Bone marrow smear. 40× oil immersion.
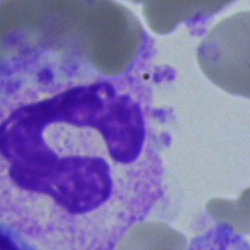

Specimen: bone marrow aspirate smear.
Morphological class: segmented neutrophil.